40× oil immersion · bone marrow aspirate smear
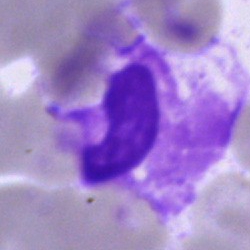
An unidentifiable cell.